Bone marrow smear:
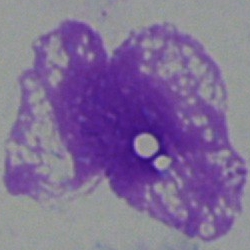Morphology — artifact.